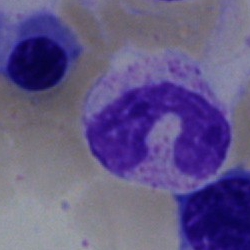Impression — band-form neutrophil.